Brightfield microscopy, 40× oil immersion. Bone marrow aspirate smear
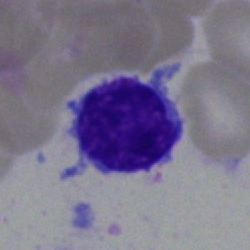

Showing a lymphocyte.